Bone marrow aspirate smear; 40× objective, oil immersion; MGG-stained.
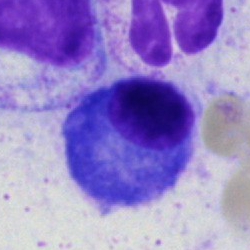The cell shown is a plasmacyte.